Bone marrow aspirate smear; cell of interest centered in the field; 250×250:
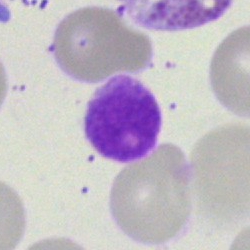

Artifact.